Bone marrow aspirate smear:
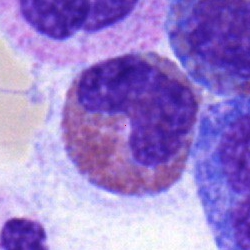An eosinophil.